Bone marrow smear.
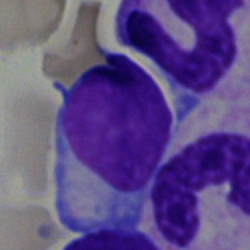
Specimen: bone marrow aspirate smear.
Classification: blast.